Peripheral blood film:
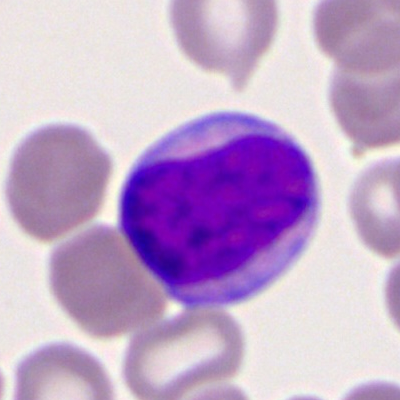{"cell_type": "myeloid blast"}